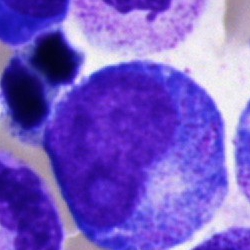
Cell at the center identified as a progranulocyte.